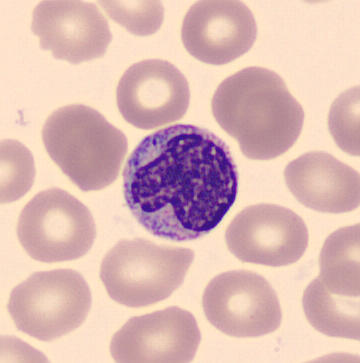

Morphology consistent with a metamyelocyte.

Image: Peripheral blood smear. 360 by 363 pixels. MGG stain.